Peripheral blood film: 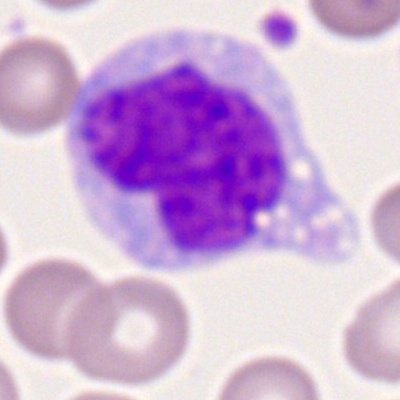

The morphological class is monocyte.